40× oil immersion; bone marrow smear.
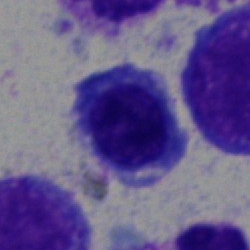

Morphology consistent with a nucleated red blood cell.